Bone marrow smear: 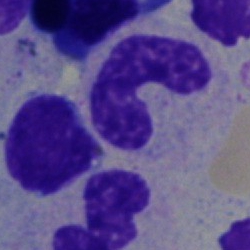 {"cell_type": "neutrophil (band)", "lineage": "myeloid"}